Bone marrow aspirate smear: 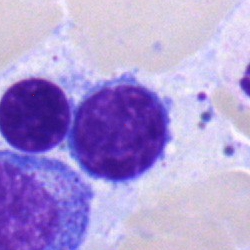
Cell = lymphocyte.